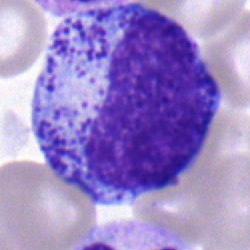Specimen: bone marrow aspirate smear.
Cell: metamyelocyte.